May-Grünwald-Giemsa/Pappenheim stain; bone marrow aspirate smear — 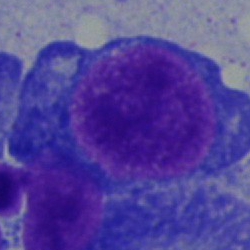

Q: What type of cell is this?
A: A proerythroblast.